May-Grünwald-Giemsa stain; bone marrow smear; cropped around one cell:
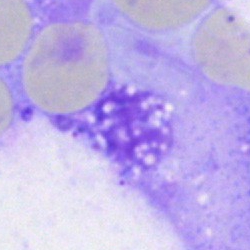
The cell shown is an artefact.